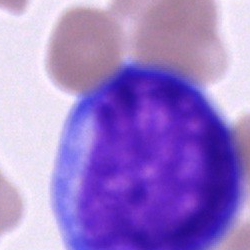

This is a blast cell.